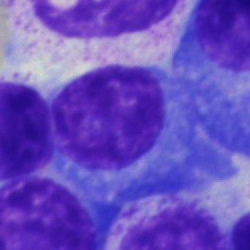
Q: What is the morphological classification of this cell?
A: Plasma cell.